Bone marrow aspirate smear; cropped around one cell; MGG-stained — 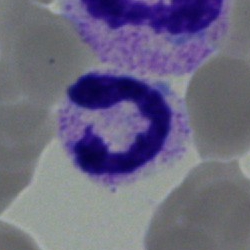Polymorphonuclear neutrophil.